Bone marrow aspirate smear · 250 by 250 pixels
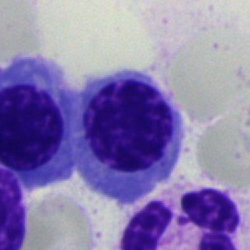
Impression — normoblast.